Bone marrow smear
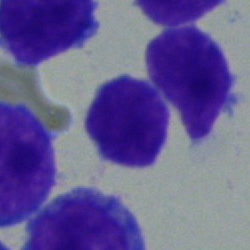

Q: What cell is this?
A: It is a blast.